Bone marrow aspirate smear · May-Grünwald-Giemsa stain · brightfield microscopy, 40× oil immersion — 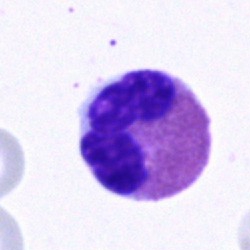{"cell_type": "eosinophilic granulocyte"}